Peripheral blood smear
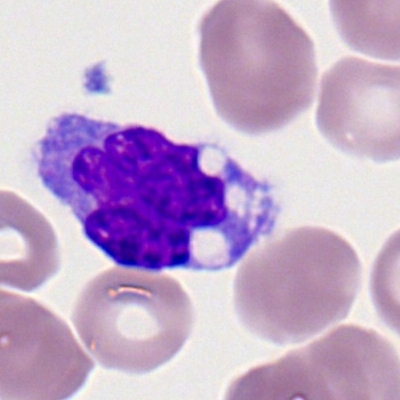

Showing a monocyte.